Image size 250×250. Bone marrow smear. Brightfield, 40× oil-immersion objective.
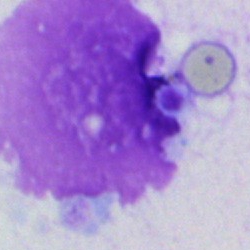Cell at the center identified as an artifact.